Bone marrow aspirate smear — 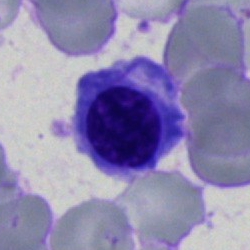 The morphological class is erythroblast.